40× objective, oil immersion · MGG-stained · bone marrow smear — 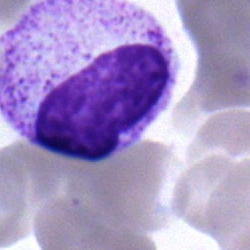

Cell: metamyelocyte.